Bone marrow smear; MGG-stained; brightfield microscopy, 40× oil immersion: 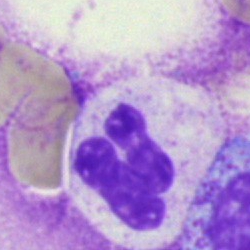
Showing a neutrophil (segmented).